Bone marrow aspirate smear.
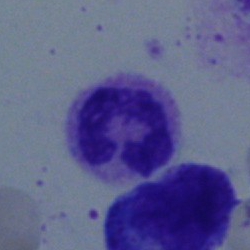
{"cell_type": "neutrophil (segmented)"}